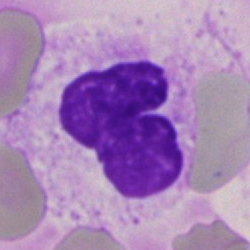

Impression → neutrophil (band).